Bone marrow smear: 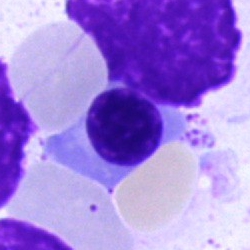
Impression — erythroblast.